May-Grünwald-Giemsa stain; bone marrow smear: 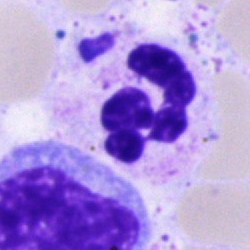 {"cell_type": "segmented neutrophil"}